Bone marrow smear.
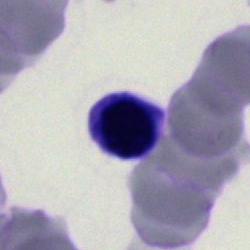
Specimen: bone marrow aspirate smear.
Morphological class: nucleated red blood cell.
Lineage: erythroid.